Bone marrow smear; 40× objective, oil immersion — 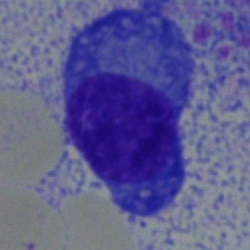

Q: What type of cell is this?
A: It is a plasmacyte.